Bone marrow aspirate smear · cropped around one cell.
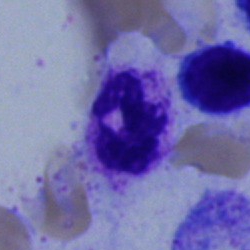This is a neutrophil (segmented).